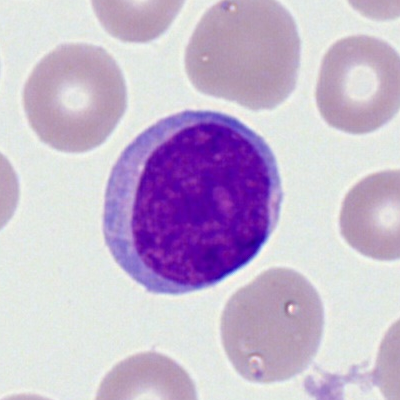

This is a myeloid blast.